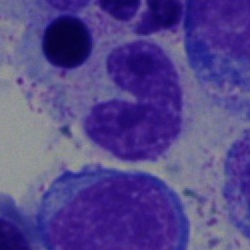The cell type is band-form neutrophil.